Bone marrow aspirate smear — 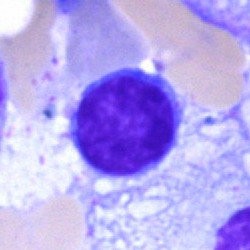

Specimen: bone marrow aspirate smear.
Cell: lymphocyte.
Lineage: lymphoid.